Bone marrow aspirate smear
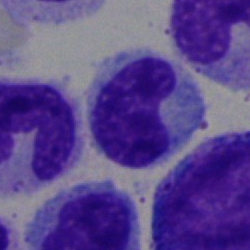 Cell — metamyelocyte.